Bone marrow aspirate smear — 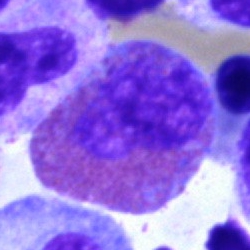 An eosinophil.